Bone marrow smear — 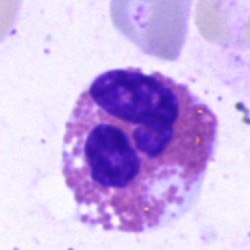
Cell at the center identified as an eosinophilic granulocyte.